Bone marrow smear; image size 250×250.
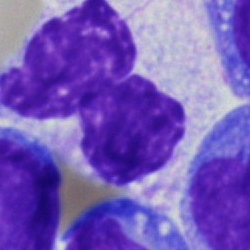 Morphology → artifact.